Bone marrow smear; cell of interest centered in the field:
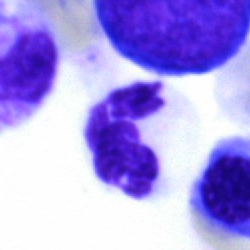Impression — neutrophil (segmented).